Bone marrow smear · field centered on one cell:
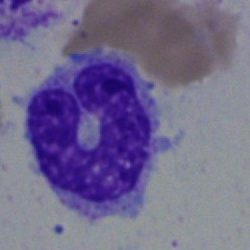

Morphological class = monocyte.